Bone marrow aspirate smear.
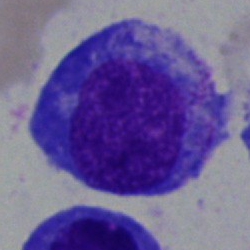 Q: Identify the cell.
A: This is a promyelocyte.